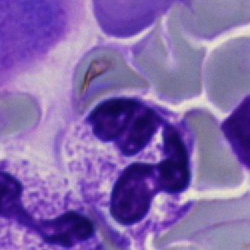
Specimen: bone marrow smear.
Classification: polymorphonuclear neutrophil.